May-Grünwald-Giemsa/Pappenheim stain. Bone marrow smear.
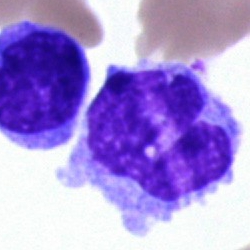
Morphology consistent with a monocyte.